Pappenheim-stained; single-cell crop; bone marrow smear:
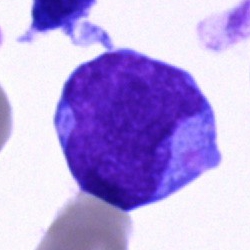Morphological class: blast cell.